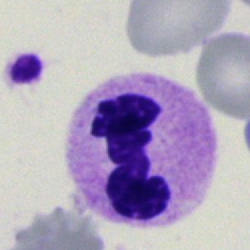Neutrophil (segmented).